Bone marrow smear.
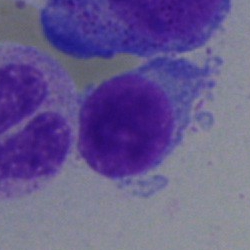 This is a lymphocyte.